Bone marrow smear: 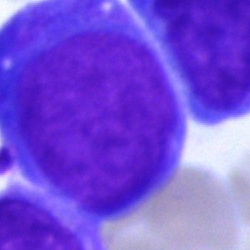

Blast.